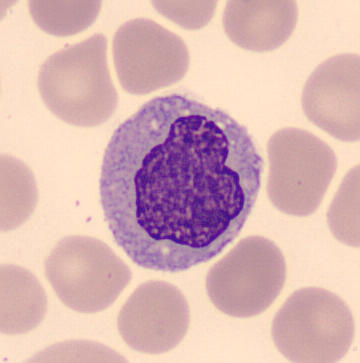 Classification — monocyte.